Bone marrow aspirate smear.
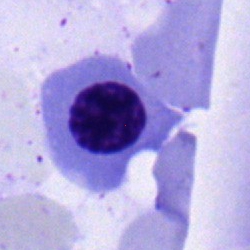
Specimen: bone marrow smear.
Classification: nucleated red cell.
Lineage: erythroid.